May-Grünwald-Giemsa stain · bone marrow smear · brightfield, 40× oil-immersion objective — 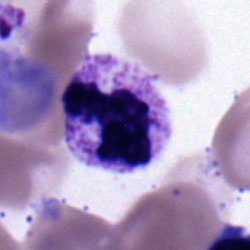
Specimen: bone marrow smear.
Cell type: polymorphonuclear neutrophil.